Bone marrow smear:
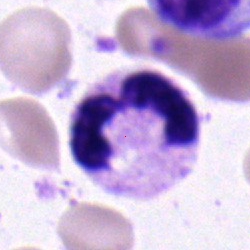The cell type is polymorphonuclear neutrophil.